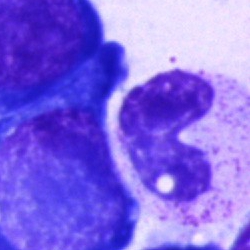 Cell = band-form neutrophil.